Peripheral blood film.
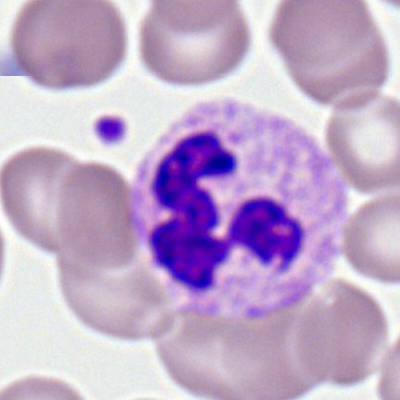
Impression → segmented neutrophil.